250×250. 40× oil immersion. Bone marrow aspirate smear.
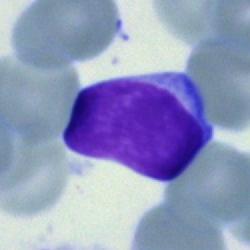 Cell — lymphocyte.